250×250. Bone marrow smear:
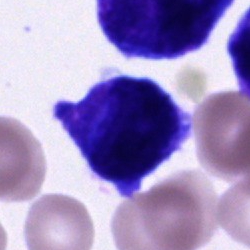
Cell: unidentifiable cell.